Bone marrow aspirate smear:
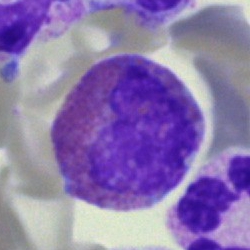The classification is eosinophil.